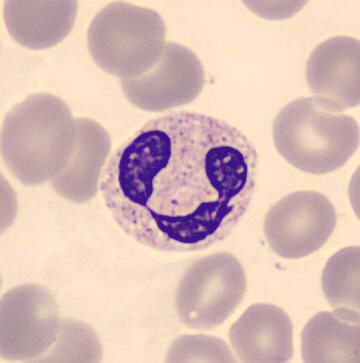
The cell shown is a segmented neutrophil.
Acquisition: Peripheral blood smear.